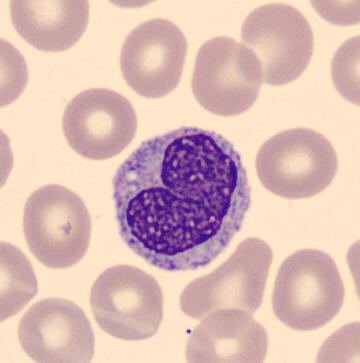
Acquisition: Cell of interest centered in the field; peripheral blood film. Monocyte.